Bone marrow smear — 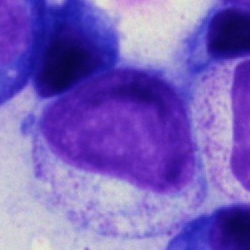 Morphology consistent with a myelocyte.